Bone marrow smear; cell of interest centered in the field; 250 by 250 pixels:
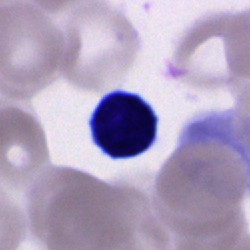

Q: What cell is this?
A: A lymphocyte.